250×250 px; bone marrow smear
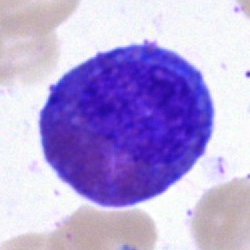

Morphology → eosinophil.